Bone marrow aspirate smear.
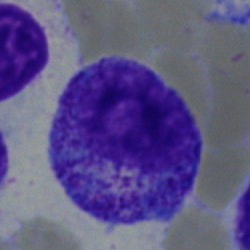Cell at the center identified as a myelocyte.